Bone marrow aspirate smear: 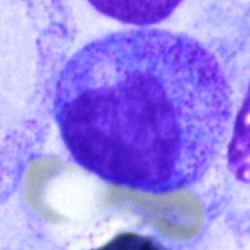 The morphological class is promyelocyte.